Bone marrow aspirate smear · May-Grünwald-Giemsa/Pappenheim stain · brightfield microscopy, 40× oil immersion — 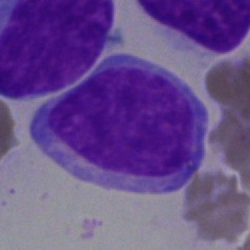This is a blast cell.